Peripheral blood smear
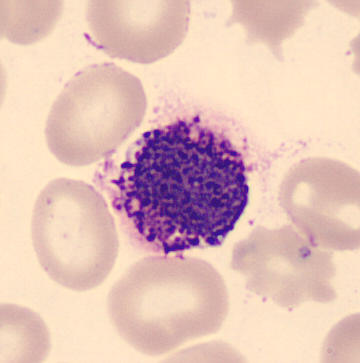
Cell at the center identified as a basophilic granulocyte.